Bone marrow smear · 250 by 250 pixels — 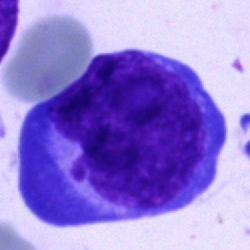

A blast cell.